Bone marrow aspirate smear: 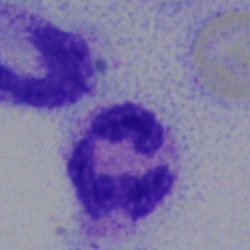 Neutrophil (segmented).